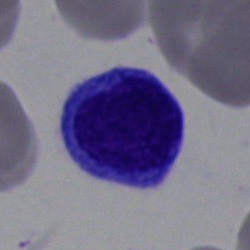

The cell shown is a lymphocyte.